Peripheral blood smear. M8 digital microscope (Precipoint), 100× oil immersion: 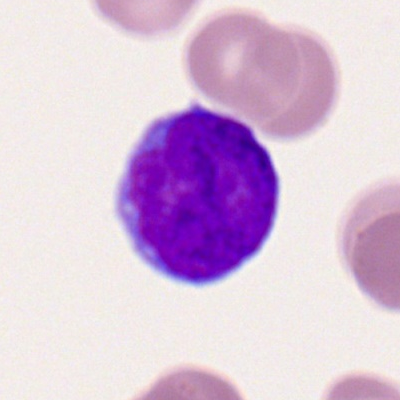 The morphological class is myeloblast.